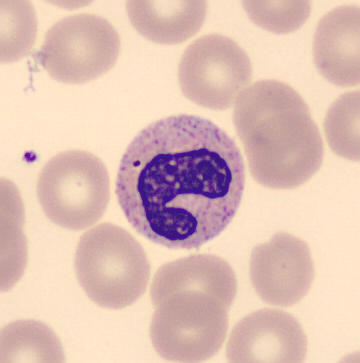Morphological class = band-form neutrophil.
Acquisition: MGG-stained; peripheral blood film.